Peripheral blood smear: 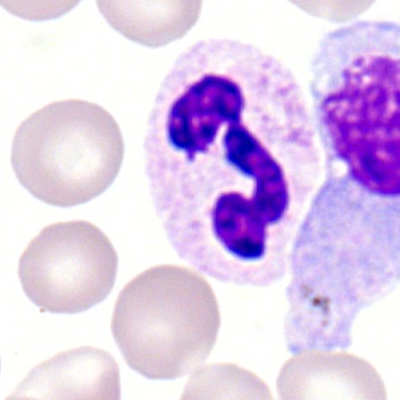 Morphological class — segmented neutrophil.